Bone marrow aspirate smear. Pappenheim-stained — 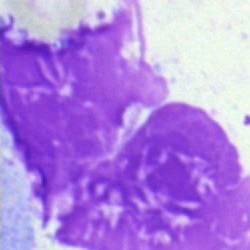

Specimen: bone marrow smear.
Cell type: artifact.